Peripheral blood smear · 100× oil immersion, 14.14 px/µm · Romanowsky-type stain — 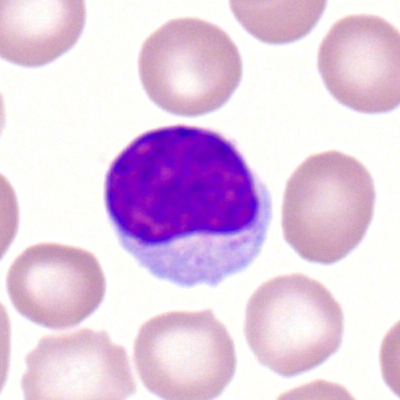 Q: What is shown here?
A: It is a typical lymphocyte.